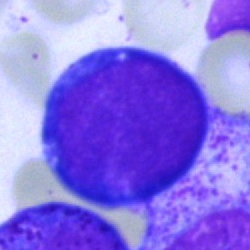 Morphology consistent with a proerythroblast.